40× objective, oil immersion. Bone marrow smear.
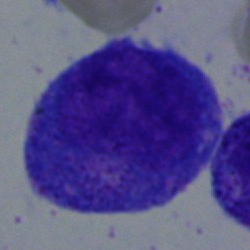Q: What cell is this?
A: A promyelocyte.